40× objective, oil immersion; bone marrow aspirate smear; cropped around one cell:
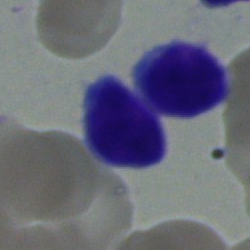 Specimen: bone marrow smear.
Cell type: lymphocyte.
Lineage: lymphoid.